Bone marrow smear: 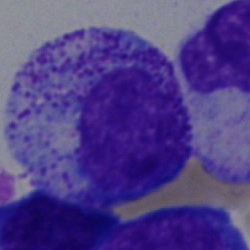

Cell type: progranulocyte.